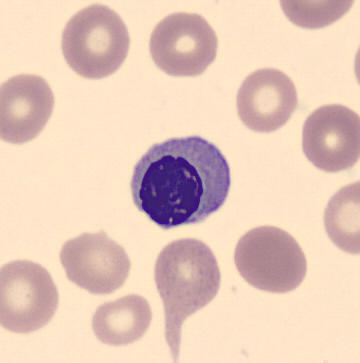Specimen: peripheral blood film.
Cell type: nucleated red blood cell.
Image: Imaged on a CellaVision DM96 analyser; field centered on one cell.